Peripheral blood film
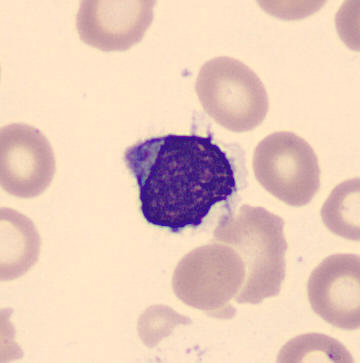 Q: What is the morphological classification of this cell?
A: It is a lymphocyte.